Bone marrow aspirate smear.
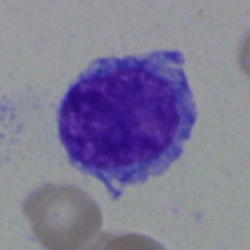
Morphology — lymphocyte.